Bone marrow aspirate smear
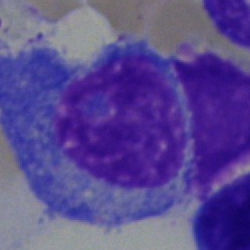 The cell is plasmacyte.